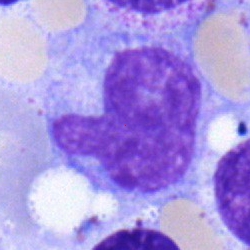Classification = monocyte.